Bone marrow aspirate smear · Pappenheim-stained · field centered on one cell
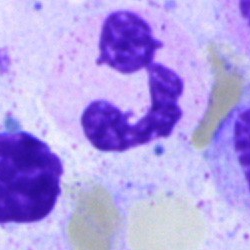

Morphological class: neutrophil (segmented).